Single-cell crop · 250 by 250 pixels · bone marrow smear
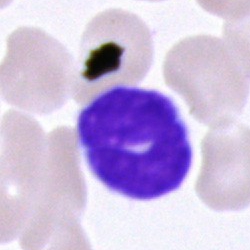Cell type — unidentifiable cell.